Bone marrow aspirate smear — 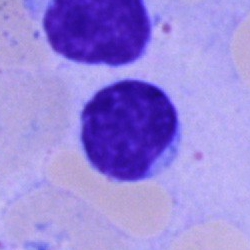 {"cell_type": "lymphocyte", "lineage": "lymphoid"}